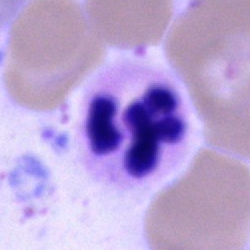Single-cell crop from a bone marrow smear: polymorphonuclear neutrophil.